Bone marrow smear; image size 250×250 — 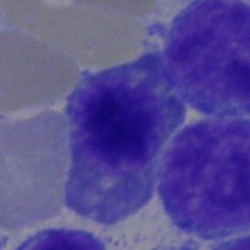

Nucleated red cell.